Bone marrow aspirate smear:
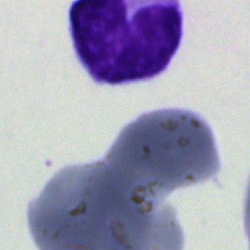 Morphology — artefact.